Peripheral blood film — 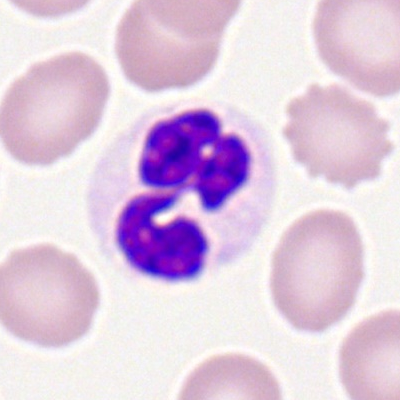Cell: segmented neutrophil.